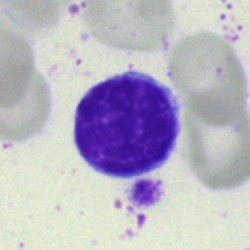

Cell at the center identified as a lymphocyte.